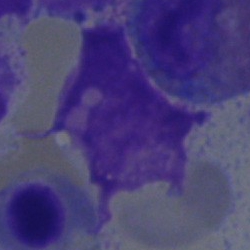Cell type — artifact.